Peripheral blood film · Romanowsky stain:
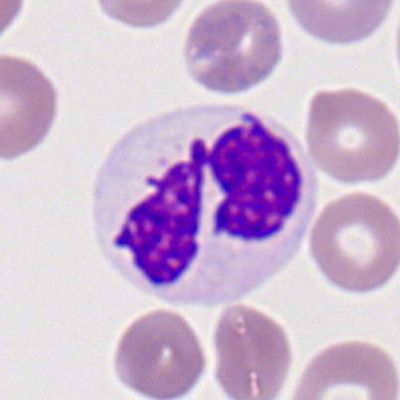 Q: Identify the cell.
A: It is a neutrophil (segmented).